40× objective, oil immersion · bone marrow aspirate smear — 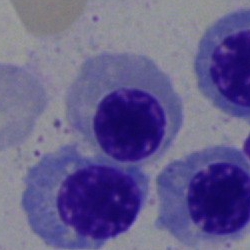
Showing a normoblast.